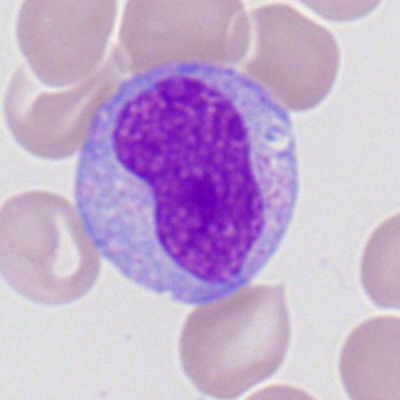

A monocyte.